Peripheral blood smear — 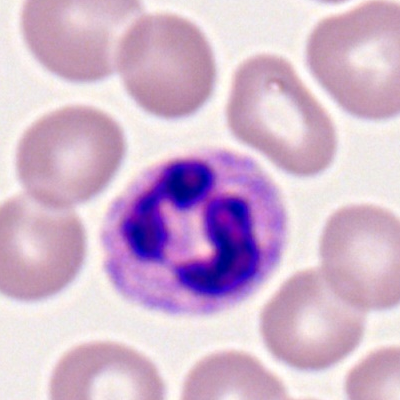 Morphology — polymorphonuclear neutrophil.